Bone marrow aspirate smear
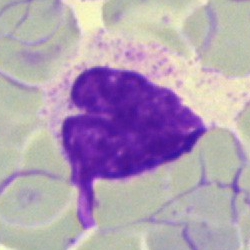

This is an artifact.